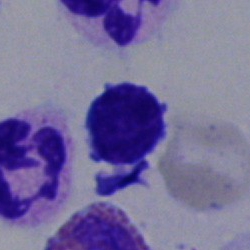 Q: What cell is this?
A: This is a lymphocyte.